Bone marrow smear
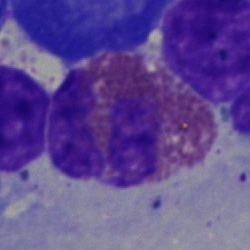

An eosinophilic granulocyte.